Bone marrow aspirate smear:
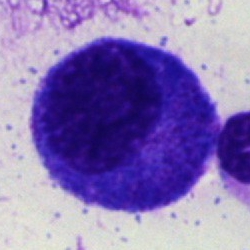Cell = promyelocyte.